Bone marrow aspirate smear
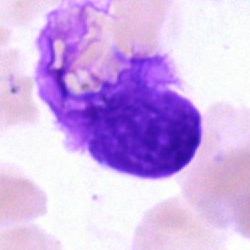This is an artefact.